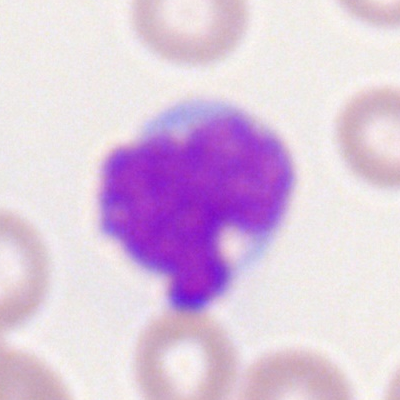

Morphology — myeloblast.